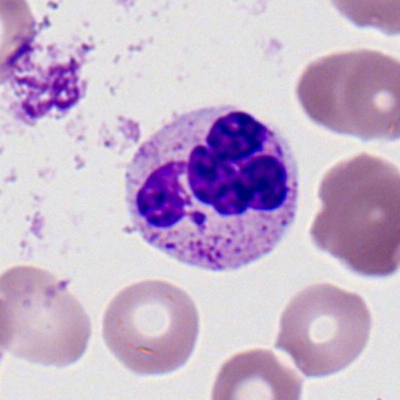Impression → neutrophil (segmented).